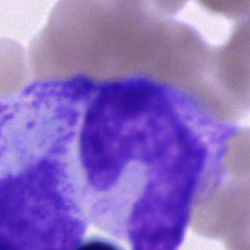Morphology consistent with an unidentifiable cell.